May-Grünwald-Giemsa stain; bone marrow aspirate smear: 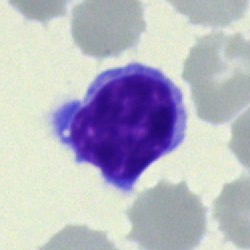
Showing a lymphocyte.